MGG-stained. Bone marrow aspirate smear:
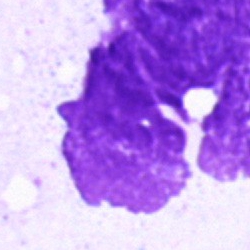 An artifact.